Bone marrow aspirate smear.
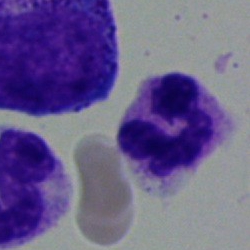Q: What type of cell is this?
A: It is a neutrophil (segmented).